Bone marrow smear: 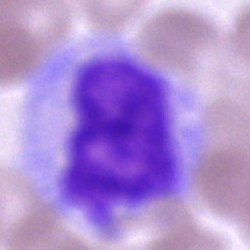
Impression — blast.